Bone marrow smear · 40× oil immersion: 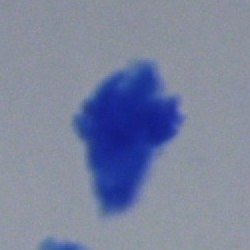
Cell at the center identified as an artefact.